Peripheral blood film — 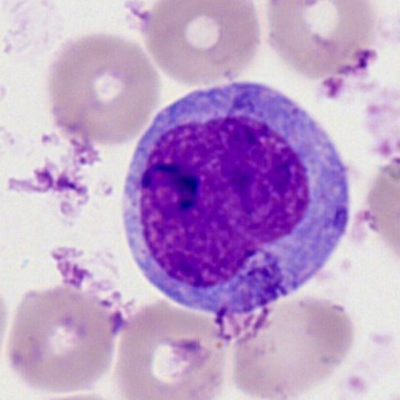

Specimen: peripheral blood film.
Cell type: myeloblast.